Bone marrow smear; single-cell crop; brightfield microscopy, 40× oil immersion
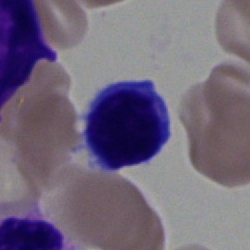

Specimen: bone marrow smear.
Morphological class: lymphocyte.
Lineage: lymphoid.